Bone marrow aspirate smear: 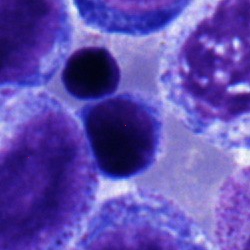 The morphological class is lymphocyte.